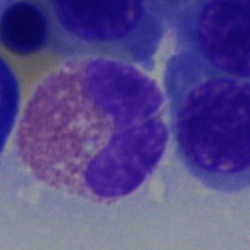 Classification = eosinophilic granulocyte.